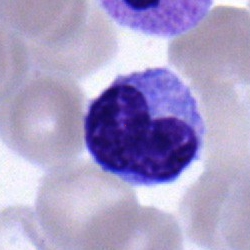
Morphological class — metamyelocyte.